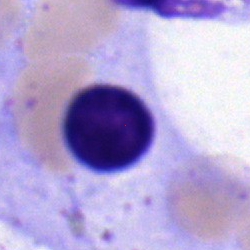 Specimen: bone marrow smear.
Classification: lymphocyte.
Lineage: lymphoid.